Bone marrow smear — 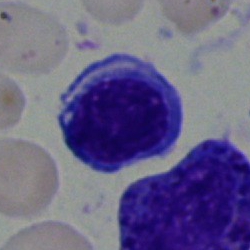
Classification: normoblast.